Bone marrow smear
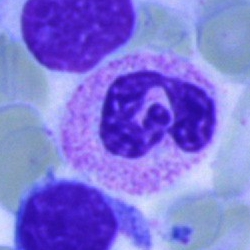
Impression — polymorphonuclear neutrophil.